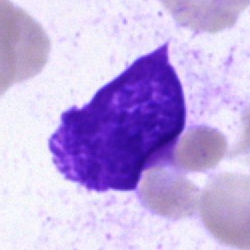
Artefact.